250 by 250 pixels; bone marrow aspirate smear — 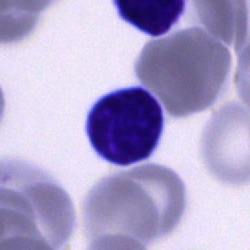 Specimen: bone marrow smear.
Morphological class: lymphocyte.
Lineage: lymphoid.